Bone marrow smear: 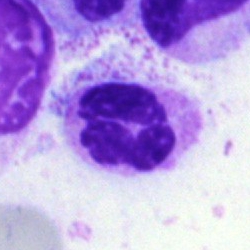Specimen: bone marrow smear.
Cell type: segmented neutrophil.
Lineage: myeloid.